Bone marrow aspirate smear.
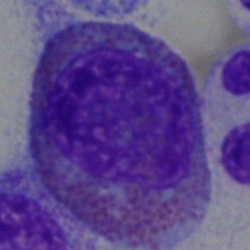

The cell type is eosinophilic granulocyte.